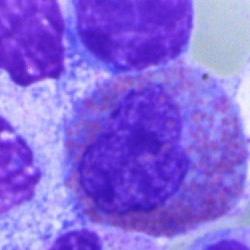

Specimen: bone marrow aspirate smear.
Classification: eosinophil.